Bone marrow smear.
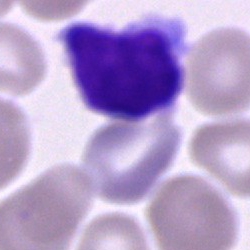

Specimen: bone marrow smear.
Cell type: unidentifiable cell.